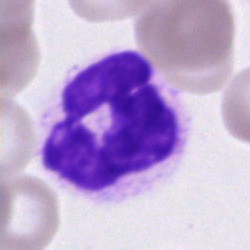 Cell type = neutrophil (segmented).